Bone marrow smear — 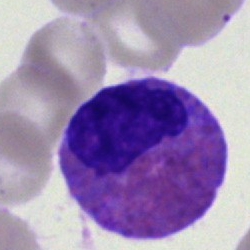 The cell type is eosinophilic granulocyte.